Bone marrow smear
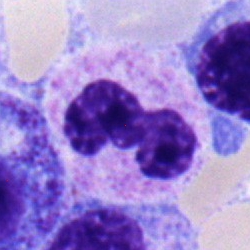

This is a polymorphonuclear neutrophil.